Bone marrow aspirate smear.
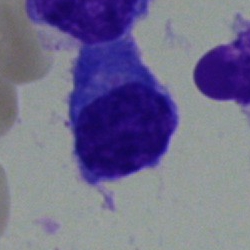

Impression → plasma cell.